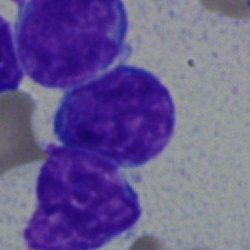
Lymphocyte.